40× objective, oil immersion; bone marrow aspirate smear — 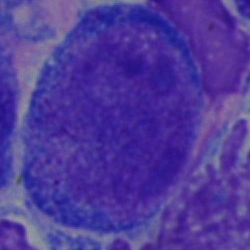
Showing a blast.